250 by 250 pixels. Bone marrow smear — 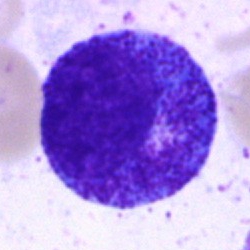 A promyelocyte.